Bone marrow smear:
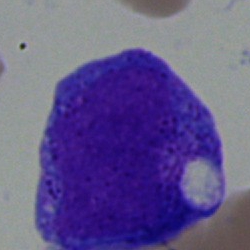
The cell is blast.